Brightfield, 40× oil-immersion objective · bone marrow smear · May-Grünwald-Giemsa/Pappenheim stain:
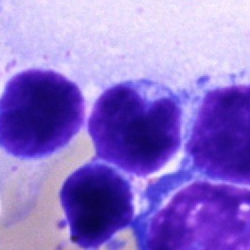The cell shown is a lymphocyte.